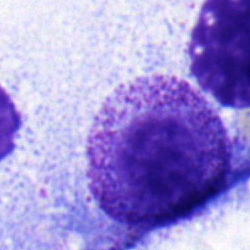

Cell: myelocyte.